MGG-stained; cropped around one cell; bone marrow aspirate smear
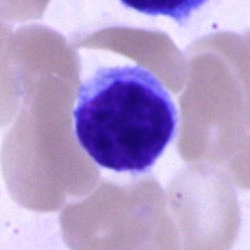 {"cell_type": "plasmacyte", "lineage": "lymphoid"}